Bone marrow smear: 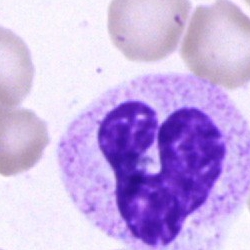Specimen: bone marrow smear.
Morphological class: band neutrophil.
Lineage: myeloid.